Bone marrow smear — 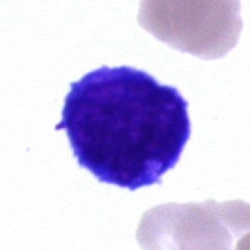 The cell shown is a lymphocyte.